Bone marrow aspirate smear:
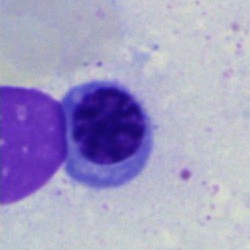 Classification — nucleated red blood cell.